Bone marrow smear.
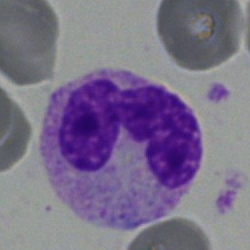Cell at the center identified as a polymorphonuclear neutrophil.